May-Grünwald-Giemsa stain. 40× oil immersion. Bone marrow smear — 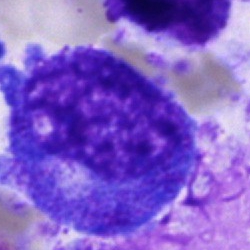 The classification is progranulocyte.